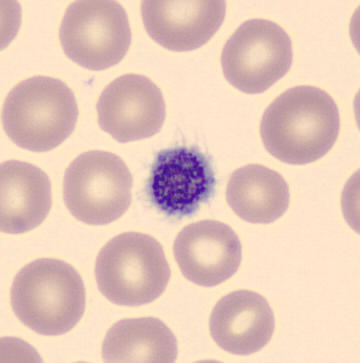 Peripheral blood smear showing a platelet (thrombocyte).